Bone marrow smear.
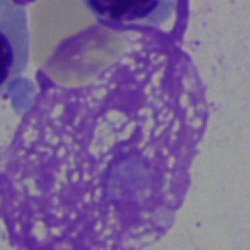This is an artifact.